Bone marrow aspirate smear — 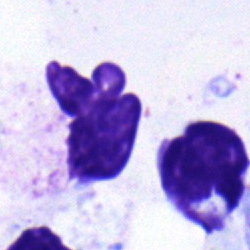

The cell shown is a polymorphonuclear neutrophil.